250×250 px. Bone marrow smear
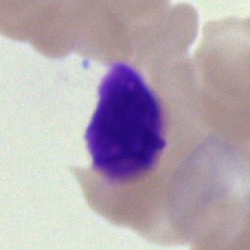Specimen: bone marrow smear.
Cell type: artefact.